Bone marrow smear. 40× oil immersion. Cropped around one cell
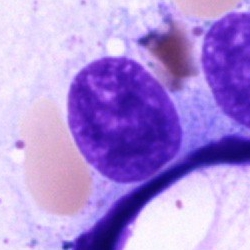

Cell — artefact.